400×400 px · peripheral blood smear — 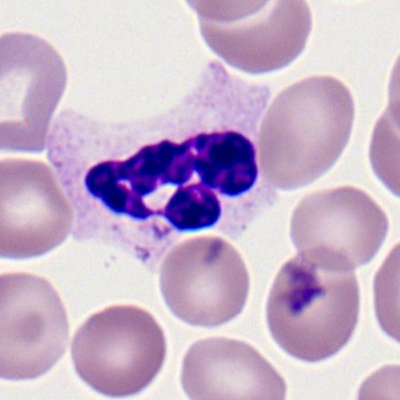

Cell type — segmented neutrophil.